Bone marrow aspirate smear — 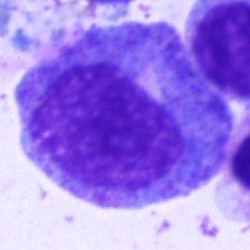 The cell is promyelocyte.